Brightfield microscopy, 40× oil immersion; cell of interest centered in the field; bone marrow aspirate smear
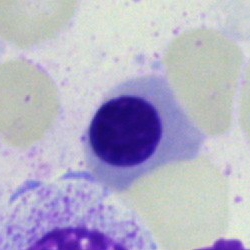

Specimen: bone marrow aspirate smear.
Cell type: erythroblast.
Lineage: erythroid.